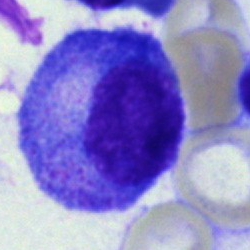 The cell shown is a progranulocyte.